250 by 250 pixels. Bone marrow aspirate smear. MGG-stained: 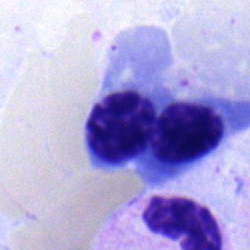 Showing an erythroblast.